Bone marrow aspirate smear:
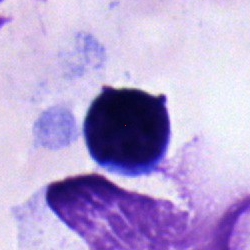

Specimen: bone marrow aspirate smear.
Morphological class: lymphocyte.